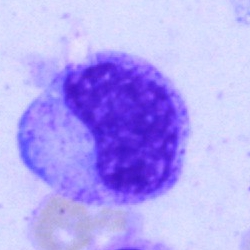
Cell at the center identified as a metamyelocyte.